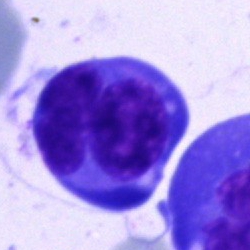
{"cell_type": "blast"}